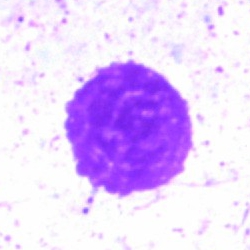

The morphological class is artifact.